Bone marrow aspirate smear:
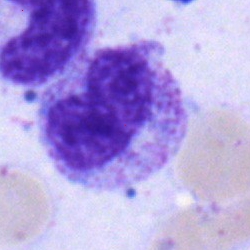

{"cell_type": "metamyelocyte", "lineage": "myeloid"}